Bone marrow smear: 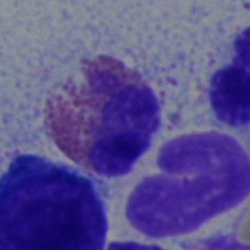 Specimen: bone marrow smear.
Cell: eosinophilic granulocyte.
Lineage: myeloid.